Bone marrow aspirate smear
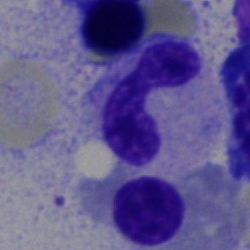Cell at the center identified as a polymorphonuclear neutrophil.